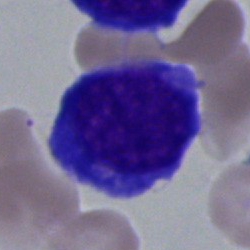 Q: What type of cell is this?
A: It is a nucleated red cell.